Peripheral blood film.
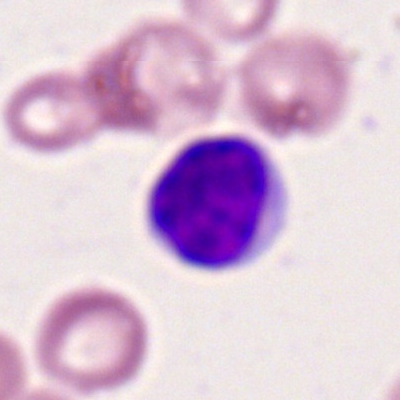

A lymphocyte.